Cropped around one cell. Bone marrow aspirate smear. 40× objective, oil immersion — 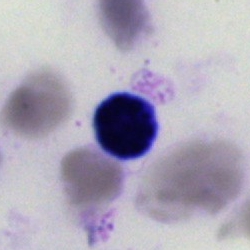

Cell — artefact.